Bone marrow smear; field centered on one cell:
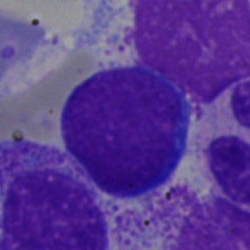
Morphological class = lymphocyte.